Field centered on one cell. 250×250 px. Bone marrow aspirate smear:
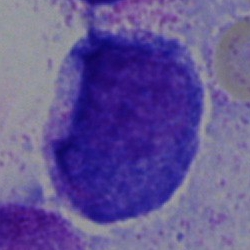
Cell type — progranulocyte.